Romanowsky-stained. Peripheral blood film — 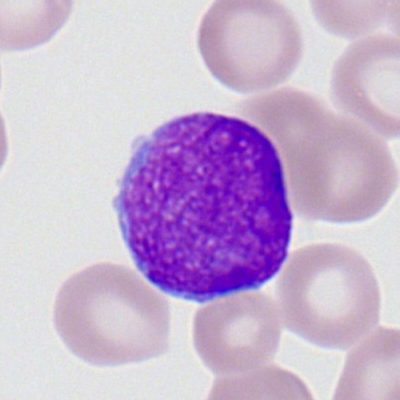 Q: What is the morphological classification of this cell?
A: It is a myeloid blast.